Peripheral blood film.
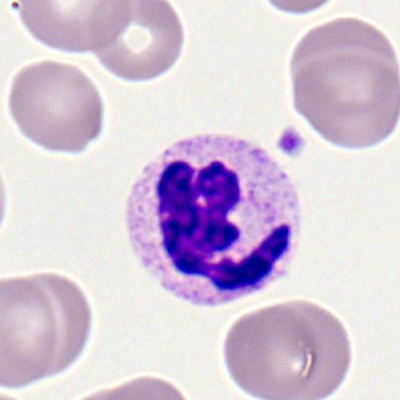Cell type: segmented neutrophil.